Brightfield microscopy, 40× oil immersion; bone marrow aspirate smear
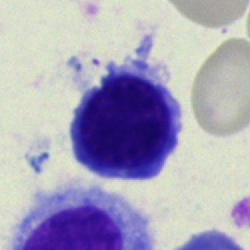Lymphocyte.